250 by 250 pixels; bone marrow smear — 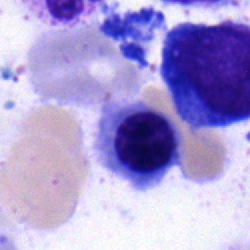 Specimen: bone marrow smear.
Cell: erythroblast.
Lineage: erythroid.